Bone marrow aspirate smear:
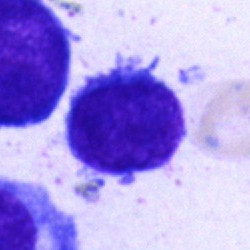
Lymphocyte.